Bone marrow smear:
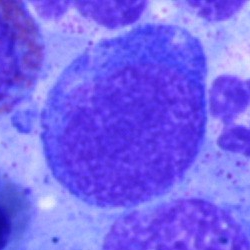

Specimen: bone marrow smear.
Cell type: progranulocyte.